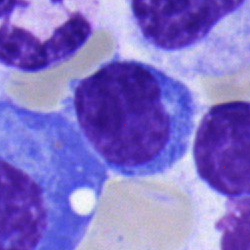 Cell at the center identified as a lymphocyte.